Bone marrow smear.
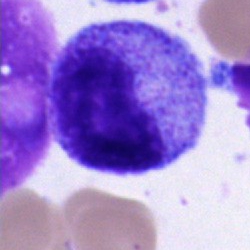
Q: What type of cell is this?
A: Promyelocyte.